250×250 px; bone marrow smear:
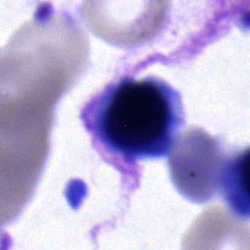 Impression — nucleated red blood cell.